Bone marrow aspirate smear · field centered on one cell — 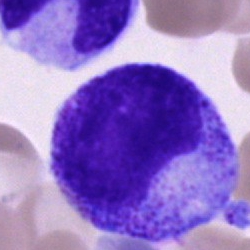
The classification is progranulocyte.